Bone marrow aspirate smear
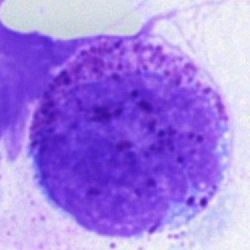 Cell: basophil.